Bone marrow aspirate smear — 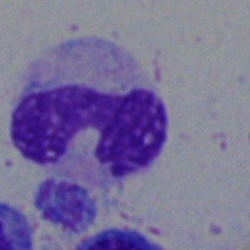
{"cell_type": "stab cell", "lineage": "myeloid"}